May-Grünwald-Giemsa/Pappenheim stain; bone marrow smear
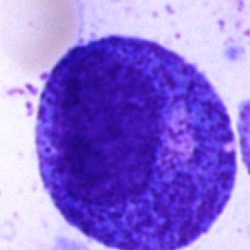

Progranulocyte.